250 by 250 pixels; bone marrow smear
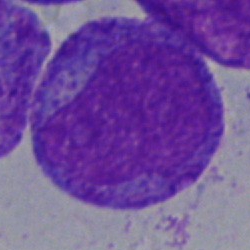 Q: What is shown here?
A: It is a blast cell.